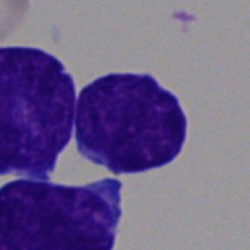A blast cell.